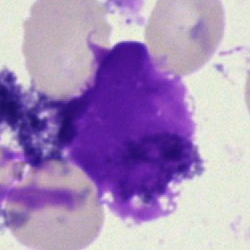 The cell is artefact.